Bone marrow aspirate smear.
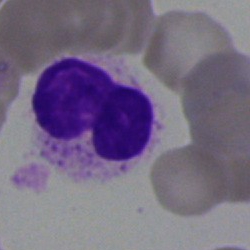
Morphology consistent with an artifact.